Peripheral blood smear:
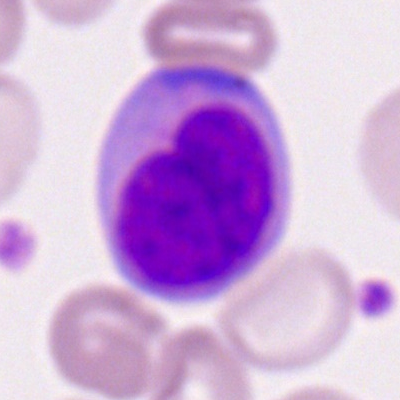

Q: What is the morphological classification of this cell?
A: Myeloblast.